Bone marrow aspirate smear — 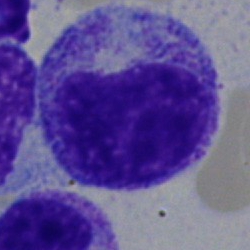

Specimen: bone marrow smear.
Morphological class: myelocyte.
Lineage: myeloid.